Bone marrow aspirate smear
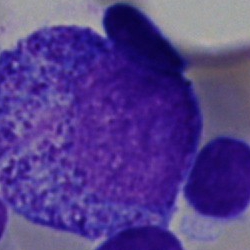 Morphological class = promyelocyte.